250 by 250 pixels; bone marrow smear — 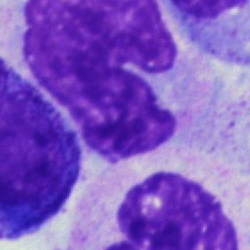
Cell: artefact.